Bone marrow smear:
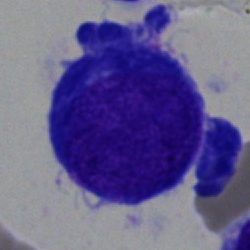Morphology consistent with an erythroblast.